Bone marrow smear. Brightfield microscopy, 40× oil immersion — 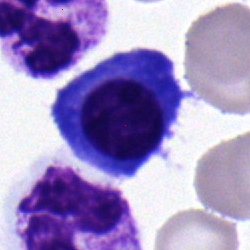
Classification: plasma cell.